Peripheral blood film
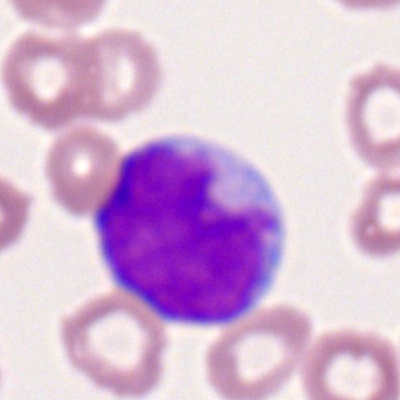

Cell = myeloblast.